Image size 250×250. Single-cell crop. Bone marrow smear: 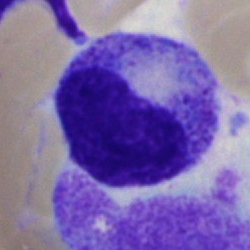 Morphology consistent with a promyelocyte.